Peripheral blood film — 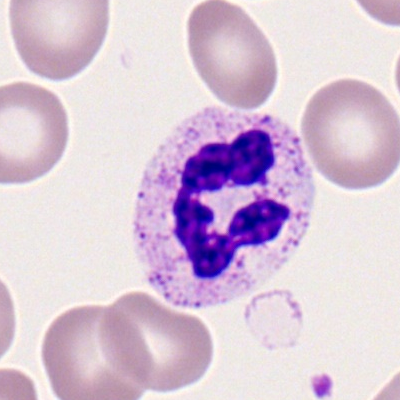Morphology — polymorphonuclear neutrophil.